Bone marrow smear:
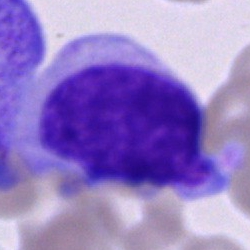

Morphology consistent with an unidentifiable cell.